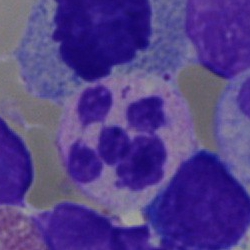
Polymorphonuclear neutrophil.